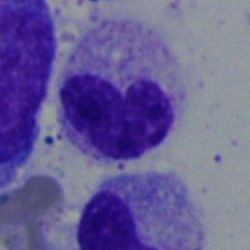

A band neutrophil on a bone marrow smear.